250×250. Cropped around one cell. Bone marrow aspirate smear
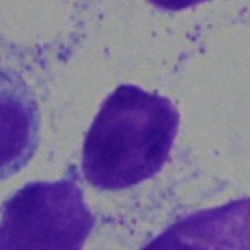
This is an artifact.